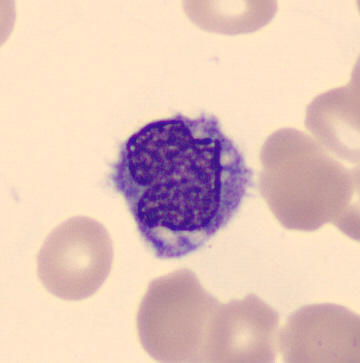

Peripheral blood smear showing a monocyte.